Peripheral blood smear.
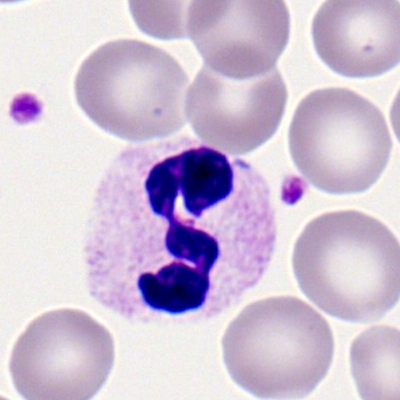 Classification: polymorphonuclear neutrophil.